Bone marrow aspirate smear.
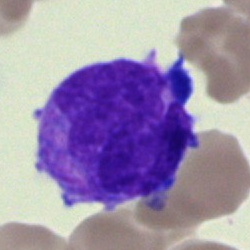Impression — blast cell.